Peripheral blood film; 100× objective, oil immersion
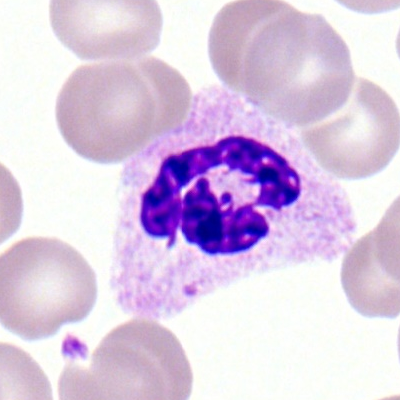

Classification — neutrophil (segmented).